Bone marrow smear; 40× oil immersion
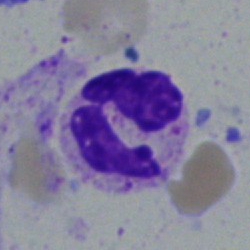Q: What cell is this?
A: It is a neutrophil (segmented).